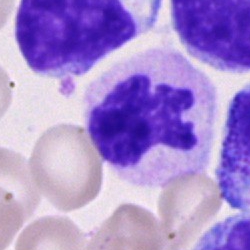

Q: Which cell type is shown here?
A: A segmented neutrophil.